Bone marrow smear.
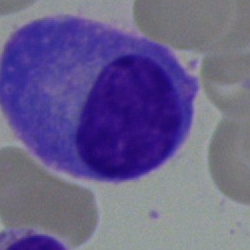

Cell = plasma cell.